Bone marrow smear · single-cell crop: 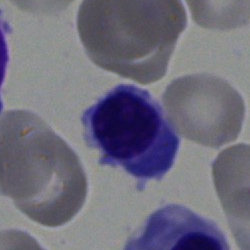
Q: What is shown here?
A: Normoblast.